Bone marrow smear: 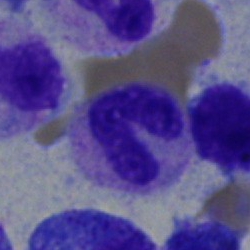
Cell type: neutrophil (band).